Bone marrow smear · 40× oil immersion
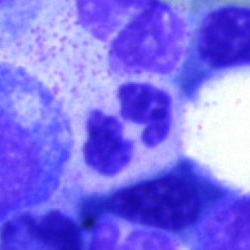 Morphology consistent with a polymorphonuclear neutrophil.